Bone marrow aspirate smear
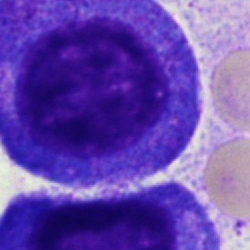Specimen: bone marrow smear.
Morphological class: progranulocyte.
Lineage: myeloid.